Bone marrow smear; 250×250 px; MGG-stained: 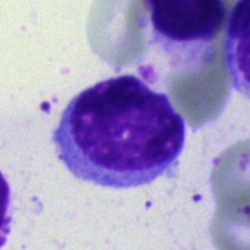

Q: What type of cell is this?
A: Lymphocyte.